Bone marrow smear; brightfield microscopy, 40× oil immersion; 250×250
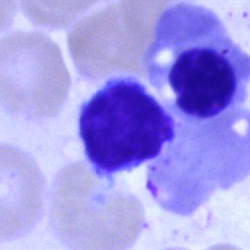

Cell = lymphocyte.